Bone marrow smear.
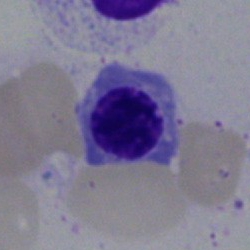
Cell type — nucleated red cell.